Bone marrow smear · brightfield, 40× oil-immersion objective:
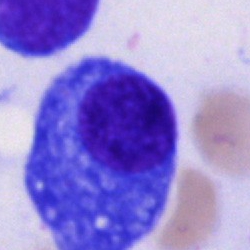Q: What cell is this?
A: It is a plasmacyte.